Bone marrow smear · image size 250×250 · Pappenheim-stained
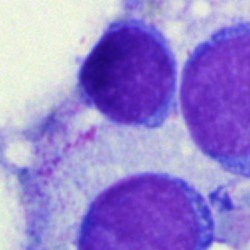 Q: What cell is this?
A: It is a lymphocyte.